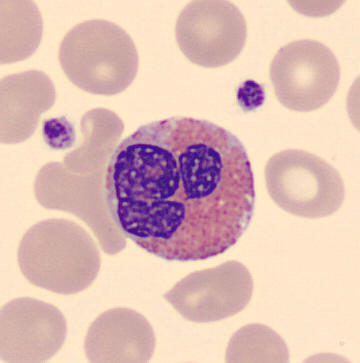

This is an eosinophil.
CellaVision DM96 · May-Grünwald-Giemsa-stained · peripheral blood smear.